250×250 px · 40× oil immersion · bone marrow smear: 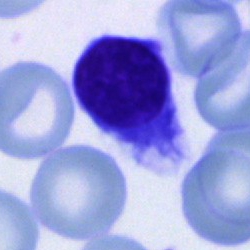 Specimen: bone marrow aspirate smear.
Classification: lymphocyte.
Lineage: lymphoid.